May-Grünwald-Giemsa stain. Image size 250×250. Bone marrow aspirate smear — 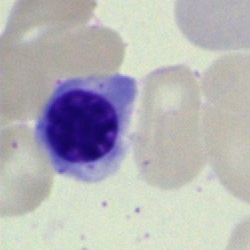
{"cell_type": "normoblast"}